Bone marrow smear:
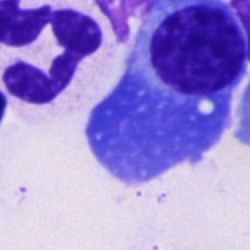 This is a plasmacyte.